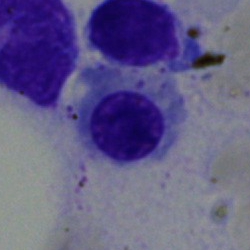 Morphological class — nucleated red cell.